Bone marrow smear: 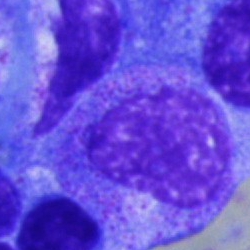 Q: What type of cell is this?
A: Metamyelocyte.